Bone marrow smear.
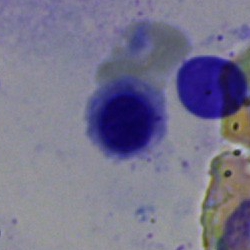Specimen: bone marrow aspirate smear.
Cell: normoblast.